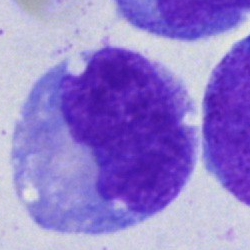 Q: Which cell type is shown here?
A: A band neutrophil.